Pappenheim-stained · bone marrow smear:
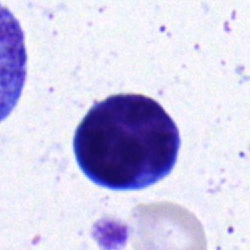 Specimen: bone marrow smear.
Cell type: lymphocyte.